Bone marrow aspirate smear — 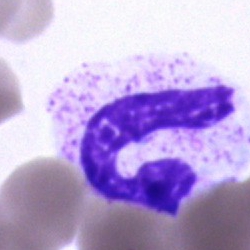

Morphology — stab cell.